Bone marrow aspirate smear: 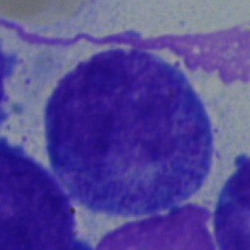Morphology consistent with a promyelocyte.